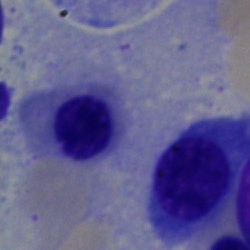 Specimen: bone marrow aspirate smear.
Cell: nucleated red cell.